Bone marrow aspirate smear — 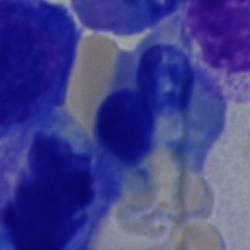Cell type — nucleated red blood cell.